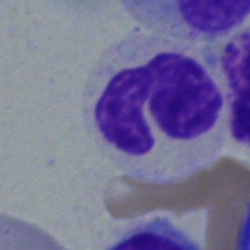
{"cell_type": "polymorphonuclear neutrophil"}